May-Grünwald-Giemsa/Pappenheim stain; bone marrow smear; brightfield, 40× oil-immersion objective: 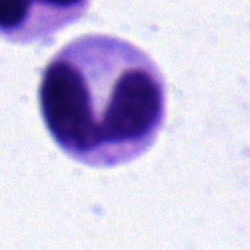

Specimen: bone marrow aspirate smear.
Cell: band-form neutrophil.
Lineage: myeloid.